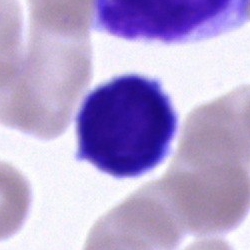
Q: What is shown here?
A: It is a lymphocyte.